Bone marrow aspirate smear · single-cell crop
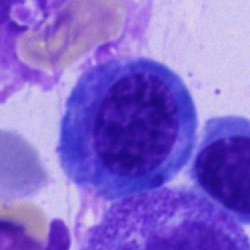 The classification is normoblast.